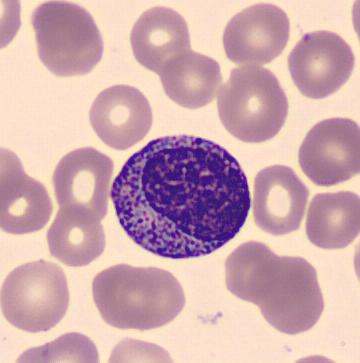Specimen: peripheral blood film.
Morphological class: myelocyte.
Lineage: myeloid.